Romanowsky-stained; peripheral blood smear — 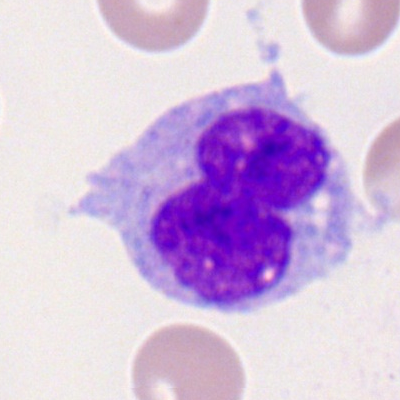
Cell = monocyte.